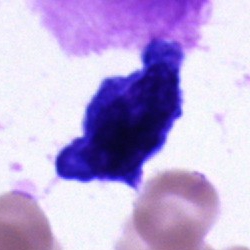 Showing an unidentifiable cell.